Bone marrow aspirate smear; MGG-stained; 250×250 — 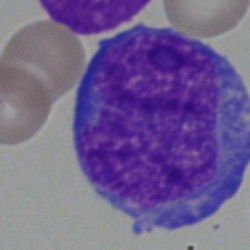Specimen: bone marrow aspirate smear.
Classification: monocyte.
Lineage: myeloid.